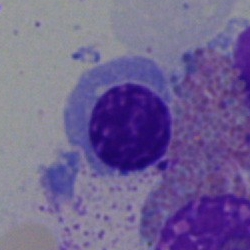
Classification = nucleated red cell.